Bone marrow smear:
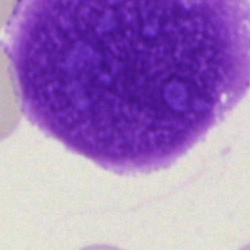 Impression → artifact.